Image size 250×250 · bone marrow smear: 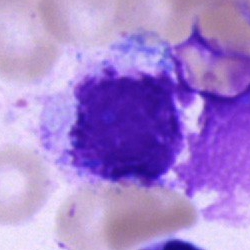 Morphology → artifact.